Bone marrow aspirate smear; brightfield, 40× oil-immersion objective — 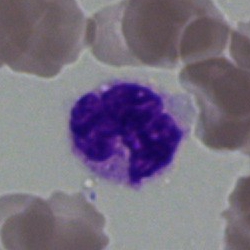
A neutrophil (segmented).